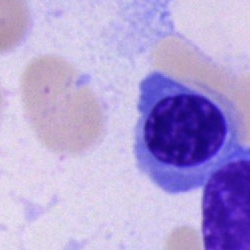Q: What cell is this?
A: This is an erythroblast.